Bone marrow aspirate smear; MGG-stained; 40× objective, oil immersion:
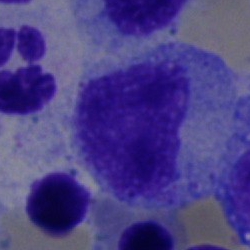 Classification = promyelocyte.